Bone marrow smear — 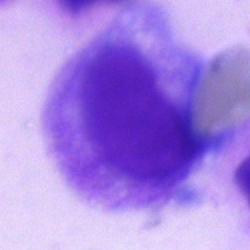Morphology consistent with an artifact.